Bone marrow smear:
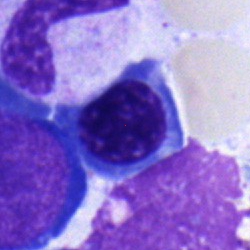Morphological class = erythroblast.